Bone marrow aspirate smear:
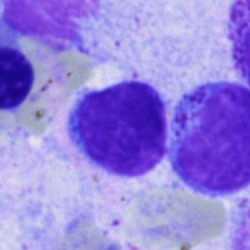 Q: What cell is this?
A: Lymphocyte.